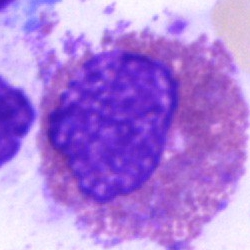 Cell at the center identified as an eosinophilic granulocyte.